Bone marrow smear: 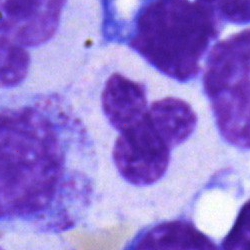
{"cell_type": "polymorphonuclear neutrophil", "lineage": "myeloid"}